Bone marrow smear
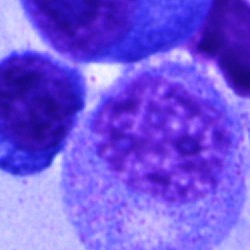Specimen: bone marrow smear.
Morphological class: progranulocyte.